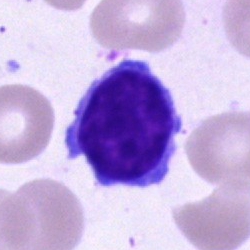 Morphological class — lymphocyte.